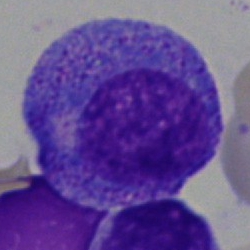Bone marrow smear showing a promyelocyte.